Peripheral blood film; Romanowsky-type stain; 100× oil immersion:
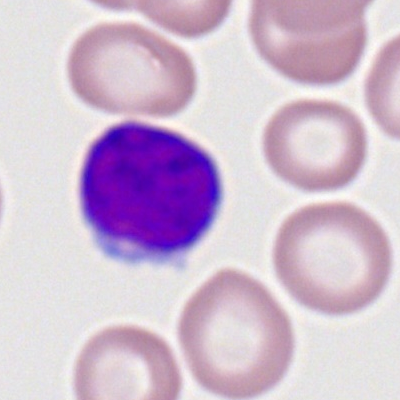Q: Which cell type is shown here?
A: A lymphocyte.